Bone marrow aspirate smear · cropped around one cell.
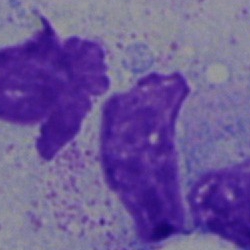 Cell at the center identified as an artifact.